Peripheral blood smear: 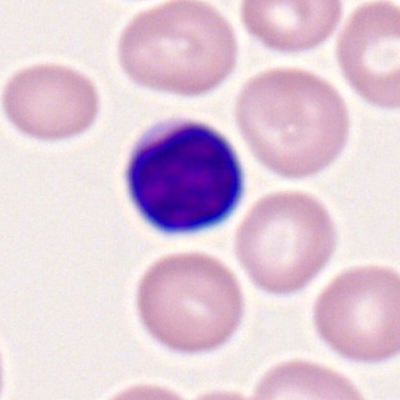

Cell at the center identified as a lymphocyte.